Bone marrow aspirate smear.
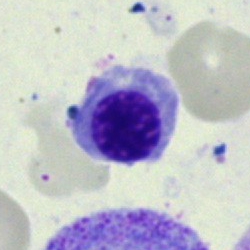

The classification is normoblast.